Bone marrow aspirate smear; 40× oil immersion; Pappenheim-stained — 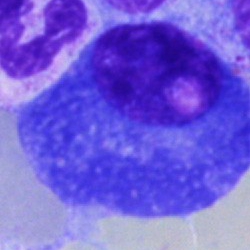
Q: Which cell type is shown here?
A: Plasmacyte.